Bone marrow smear; 40× oil immersion; MGG-stained.
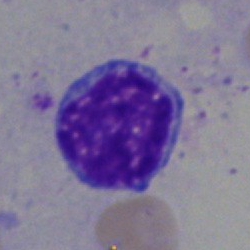
Morphology — lymphocyte.